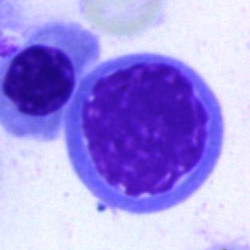
Bone marrow aspirate smear, cell at the center — nucleated red cell.